Bone marrow smear — 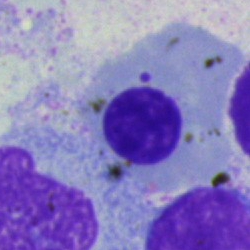
Cell type = nucleated red blood cell.